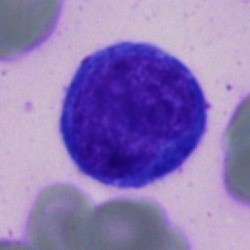 Impression → blast cell.